Cropped around one cell. Pappenheim-stained. Bone marrow smear.
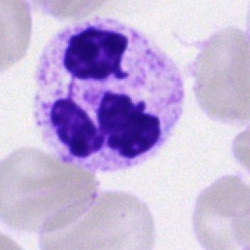
The morphological class is segmented neutrophil.